Bone marrow smear — 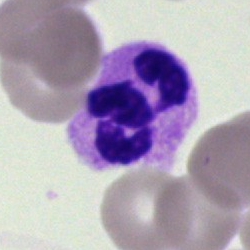Classification — neutrophil (segmented).